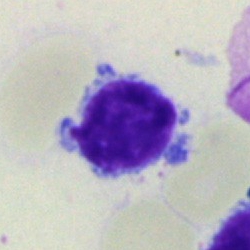

Impression — lymphocyte.